40× oil immersion · bone marrow smear — 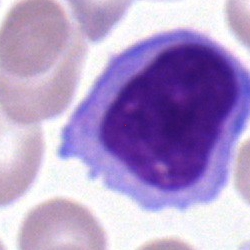
Cell at the center identified as a lymphocyte.